Bone marrow aspirate smear:
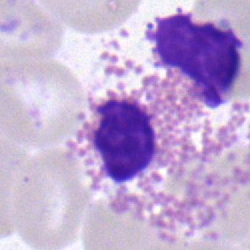Specimen: bone marrow aspirate smear.
Cell: eosinophil.